Brightfield microscopy, 40× oil immersion · field centered on one cell · bone marrow smear — 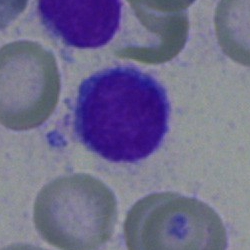
Showing a lymphocyte.